250 by 250 pixels · bone marrow aspirate smear: 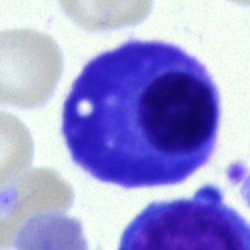

The cell is plasma cell.